Romanowsky-type stain; peripheral blood film — 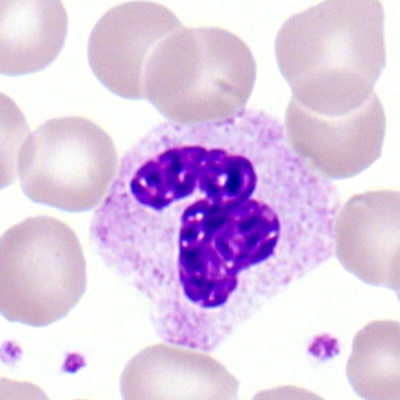

Q: Identify the cell.
A: It is a segmented neutrophil.